Bone marrow aspirate smear: 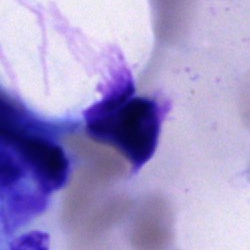 The cell shown is an artefact.